Bone marrow aspirate smear · image size 250×250
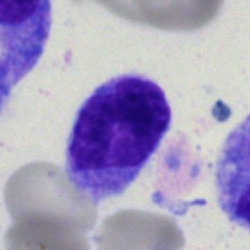 Q: What cell is this?
A: A lymphocyte.